Bone marrow smear:
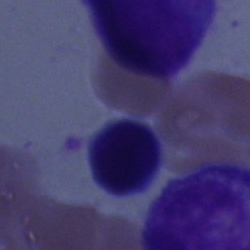 Specimen: bone marrow smear.
Morphological class: artefact.